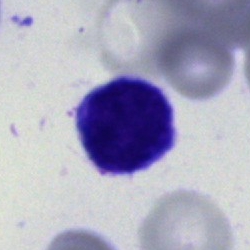
Cell = blast.